Bone marrow smear
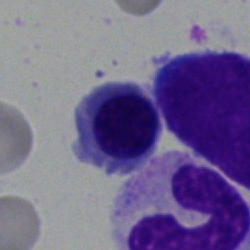

Morphology consistent with a nucleated red blood cell.